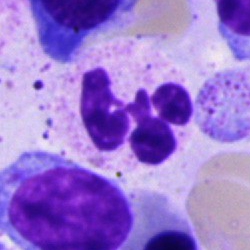 A polymorphonuclear neutrophil.